Bone marrow aspirate smear — 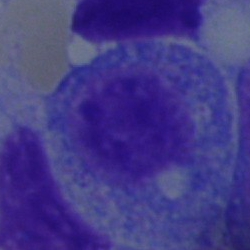

Morphology → promyelocyte.